Bone marrow aspirate smear:
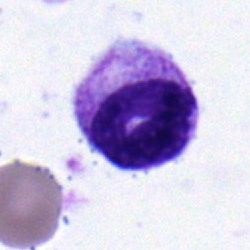
Morphological class — band-form neutrophil.